Bone marrow aspirate smear: 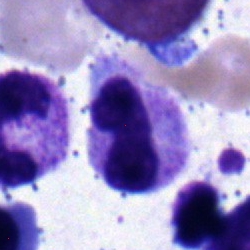

Showing a band-form neutrophil.